250×250 · May-Grünwald-Giemsa stain · bone marrow smear:
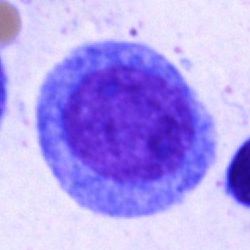

Specimen: bone marrow aspirate smear.
Classification: promyelocyte.
Lineage: myeloid.